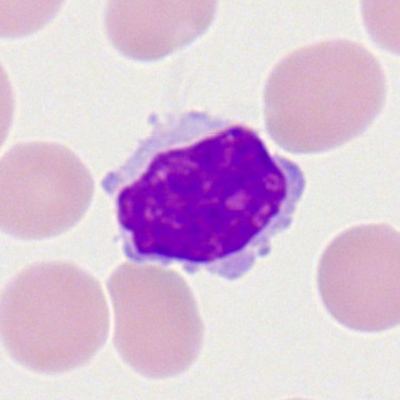

Morphological class = lymphocyte.